Brightfield microscopy, 40× oil immersion. Bone marrow smear:
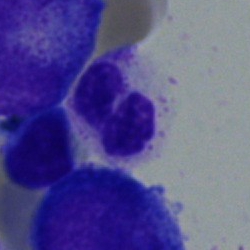
Q: Which cell type is shown here?
A: Segmented neutrophil.